Bone marrow aspirate smear · May-Grünwald-Giemsa/Pappenheim stain: 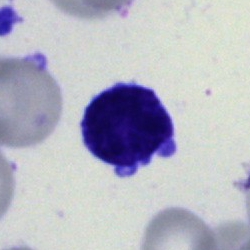
Impression — blast cell.